Bone marrow aspirate smear.
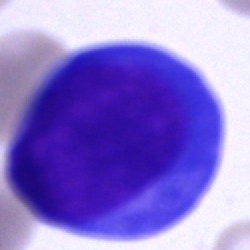

Morphological class: artifact.